Bone marrow aspirate smear
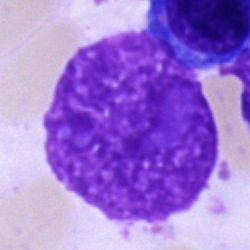Q: What is shown here?
A: An artifact.